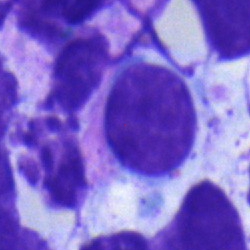
The cell type is lymphocyte.